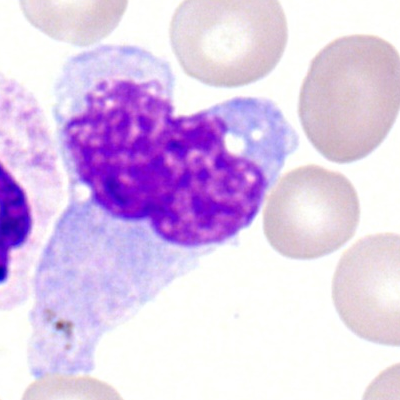 Single-cell crop from a peripheral blood smear: monocyte.